250×250 px; brightfield, 40× oil-immersion objective; bone marrow aspirate smear:
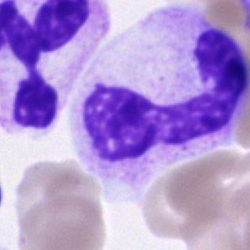

Cell type — band neutrophil.